Bone marrow aspirate smear. 250×250 px. Cropped around one cell — 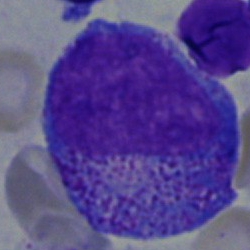Morphology consistent with a progranulocyte.